Bone marrow aspirate smear; 250 by 250 pixels
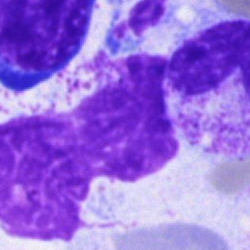
Specimen: bone marrow smear.
Morphological class: artefact.